Cropped around one cell; bone marrow aspirate smear; May-Grünwald-Giemsa/Pappenheim stain: 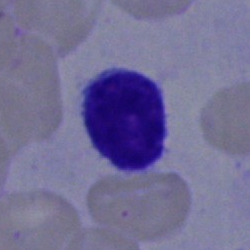

A lymphocyte.